Bone marrow smear: 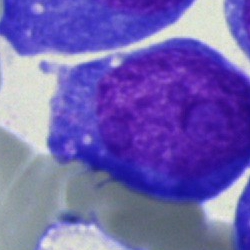 The classification is blast.